40× objective, oil immersion · bone marrow aspirate smear: 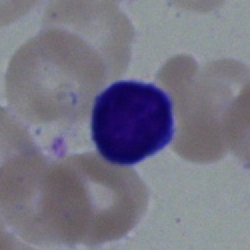
Showing a lymphocyte.